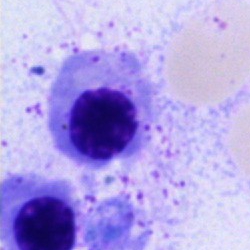Bone marrow aspirate smear, cell at the center — normoblast.